Brightfield microscopy, 40× oil immersion; bone marrow smear.
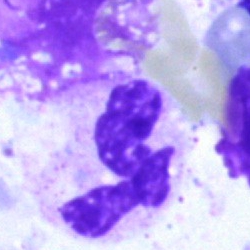
Cell at the center identified as a neutrophil (segmented).